Bone marrow smear.
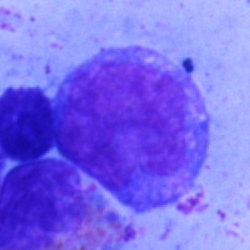Cell: lymphocyte.